Bone marrow smear:
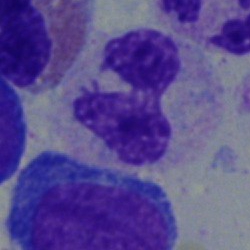

Specimen: bone marrow aspirate smear.
Cell type: stab cell.
Lineage: myeloid.